Bone marrow smear
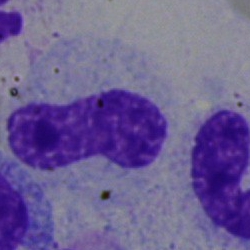

Cell at the center identified as a band neutrophil.